400×400 · peripheral blood film:
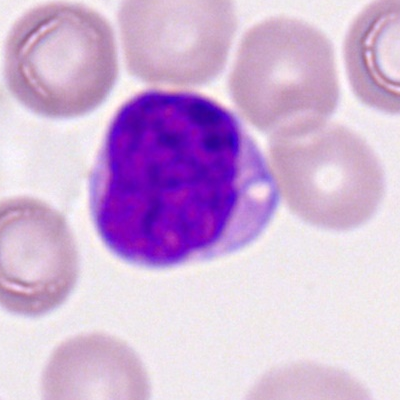

Morphology consistent with a typical lymphocyte.